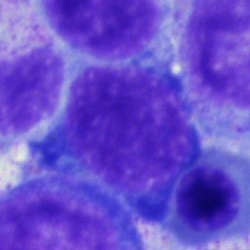

{"cell_type": "nucleated red blood cell"}